40× oil immersion. Bone marrow smear: 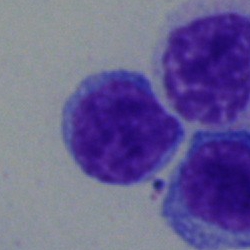
The cell is lymphocyte.